Bone marrow smear
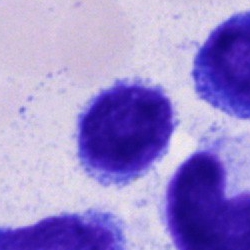

Cell at the center identified as a lymphocyte.